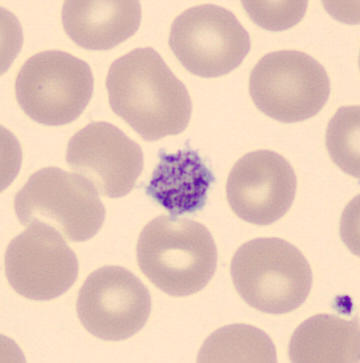 Q: What is this?
A: Platelet.

Preparation: 360×363 px · peripheral blood film.